Bone marrow aspirate smear: 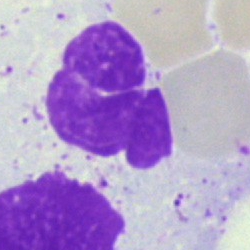The morphological class is artifact.